250×250 px · bone marrow smear · single-cell crop — 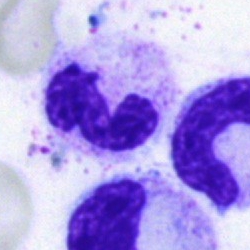Morphological class = polymorphonuclear neutrophil.